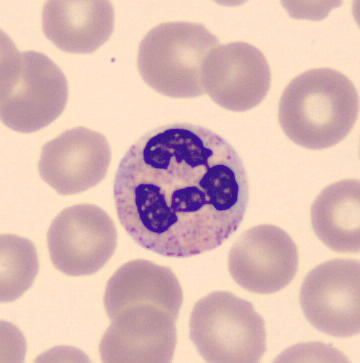
Impression → segmented neutrophil.

Peripheral blood film.